Bone marrow smear · field centered on one cell:
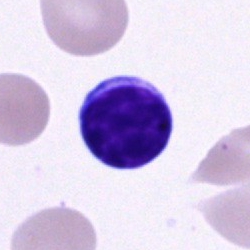 Cell — lymphocyte.